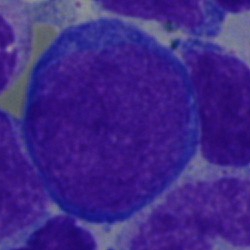
A pronormoblast.